Bone marrow smear:
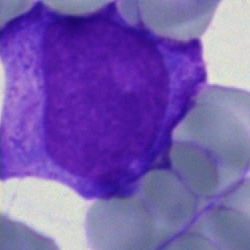

Specimen: bone marrow aspirate smear.
Cell type: blast.